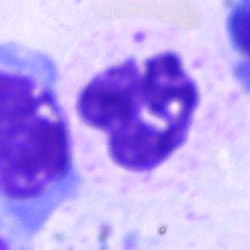Morphological class = polymorphonuclear neutrophil.